Bone marrow smear. May-Grünwald-Giemsa/Pappenheim stain — 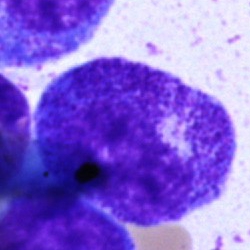
Impression — progranulocyte.